Bone marrow smear — 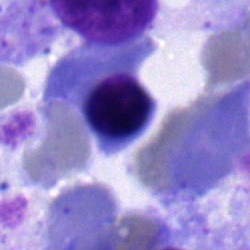
Q: Which cell type is shown here?
A: It is a lymphocyte.